Bone marrow aspirate smear. Pappenheim-stained: 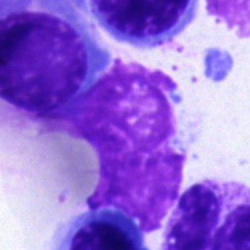This is an artifact.